Bone marrow smear — 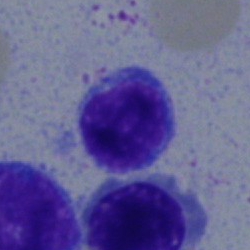 The cell shown is a lymphocyte.